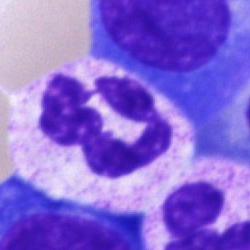A segmented neutrophil.